Bone marrow aspirate smear: 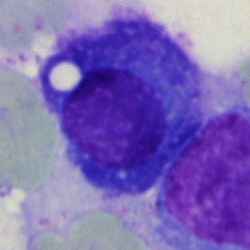
The morphological class is plasma cell.